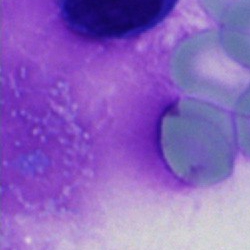 Q: What is shown here?
A: It is an artifact.